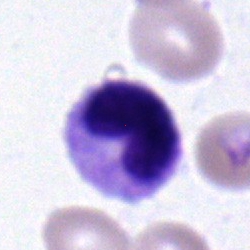

Q: What is the morphological classification of this cell?
A: This is a neutrophil (band).